Bone marrow smear
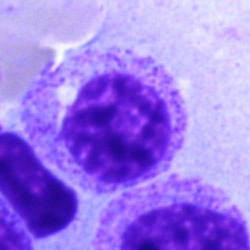
The cell is myelocyte.